Bone marrow aspirate smear — 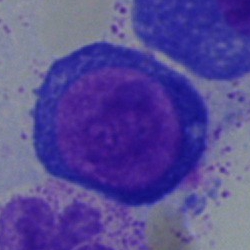Morphology consistent with a proerythroblast.